Bone marrow aspirate smear · single-cell crop:
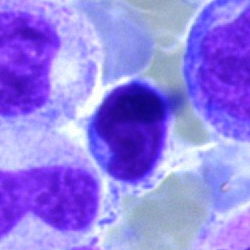Q: What is the morphological classification of this cell?
A: A lymphocyte.